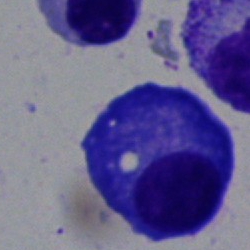 A plasmacyte on a bone marrow smear.